Bone marrow smear. May-Grünwald-Giemsa stain.
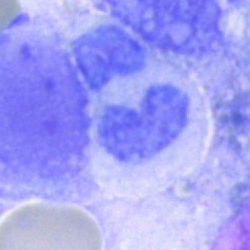

Cell: artefact.